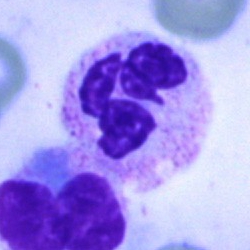

Impression → polymorphonuclear neutrophil.